Bone marrow smear:
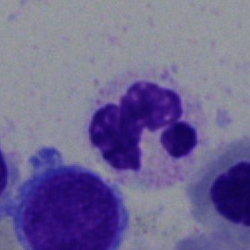 The morphological class is segmented neutrophil.